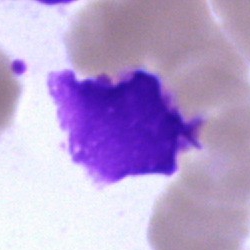

Specimen: bone marrow smear.
Cell type: artifact.